Bone marrow smear
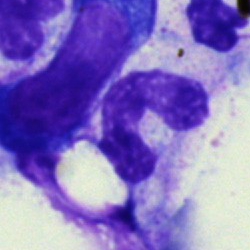
Cell — neutrophil (segmented).